Bone marrow smear. 250×250: 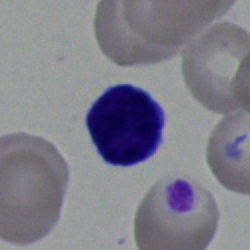 This is a lymphocyte.